Bone marrow smear. Single-cell crop. Image size 250×250
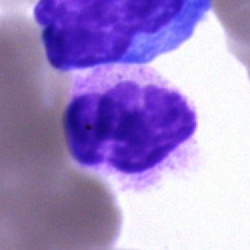
Q: What cell is this?
A: A segmented neutrophil.